Bone marrow smear:
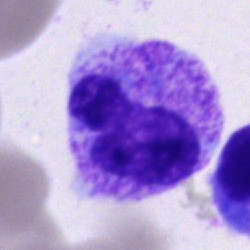

Q: Identify the cell.
A: Neutrophil (segmented).